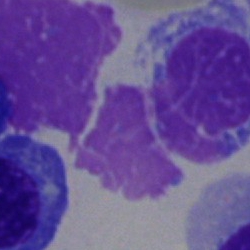 Q: What is shown here?
A: It is an artifact.